Bone marrow smear — 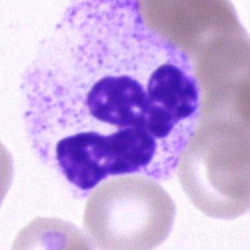 Q: What is shown here?
A: A segmented neutrophil.